Bone marrow aspirate smear. Cell of interest centered in the field:
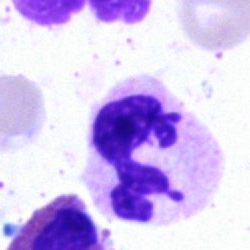 Cell — polymorphonuclear neutrophil.